Brightfield microscopy, 40× oil immersion · bone marrow smear
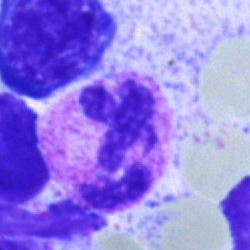
Cell type — polymorphonuclear neutrophil.